MGG-stained · bone marrow aspirate smear
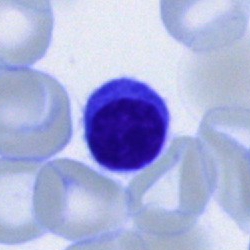

Cell = lymphocyte.